Brightfield microscopy, 40× oil immersion; bone marrow smear.
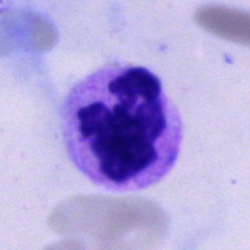
A polymorphonuclear neutrophil.